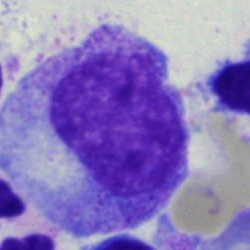Cell type: promyelocyte.